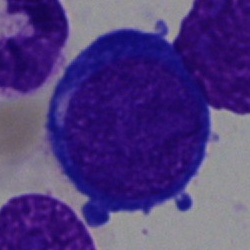 A proerythroblast.